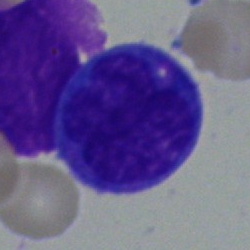

Cell type — blast.